Bone marrow smear. Field centered on one cell:
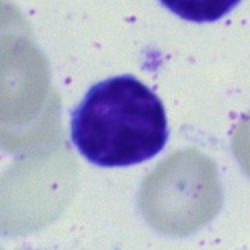
Morphology consistent with a lymphocyte.